Bone marrow smear — 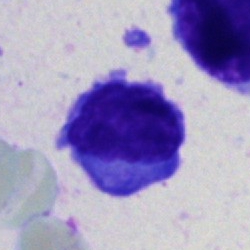
Q: Which cell type is shown here?
A: A plasma cell.